Bone marrow aspirate smear:
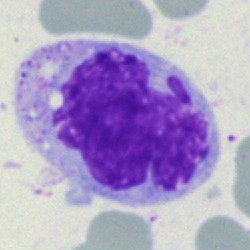

Morphology — monocyte.